400×400 px. Peripheral blood smear. Single-cell crop
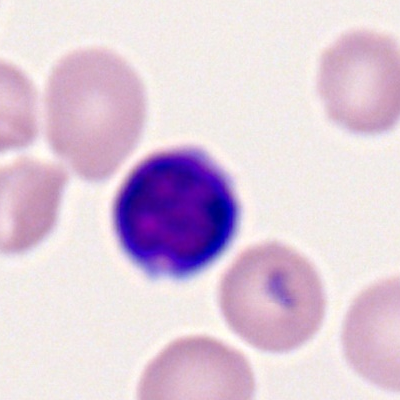 Morphology — lymphocyte.